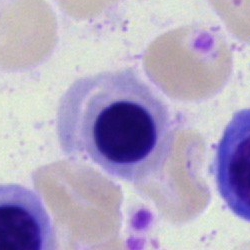

Bone marrow smear showing an erythroblast.